May-Grünwald-Giemsa/Pappenheim stain; bone marrow smear.
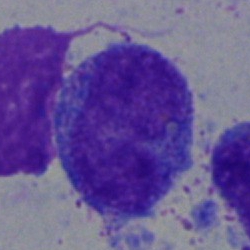

Q: What type of cell is this?
A: It is a monocyte.